Bone marrow aspirate smear. Brightfield microscopy, 40× oil immersion
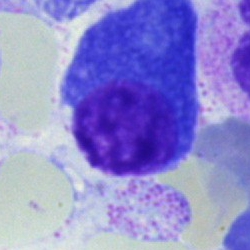Plasma cell.